250 by 250 pixels. Cropped around one cell. Bone marrow smear — 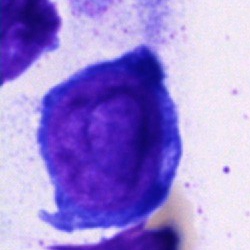Q: What type of cell is this?
A: It is a proerythroblast.